Bone marrow aspirate smear; single-cell crop.
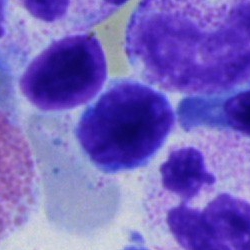
Morphology consistent with a lymphocyte.